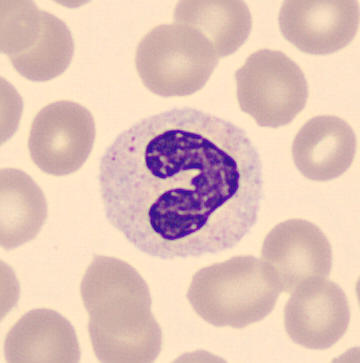

Specimen: peripheral blood smear.
Morphological class: band neutrophil. Imaged on a CellaVision DM96 analyser; 360×363 px.